Bone marrow aspirate smear: 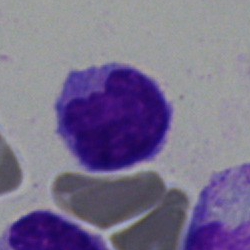

Specimen: bone marrow aspirate smear.
Classification: lymphocyte.
Lineage: lymphoid.